Bone marrow smear — 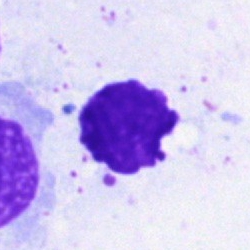Specimen: bone marrow smear.
Cell: artifact.